Bone marrow smear. MGG-stained. Brightfield microscopy, 40× oil immersion: 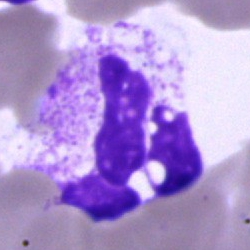

Segmented neutrophil.